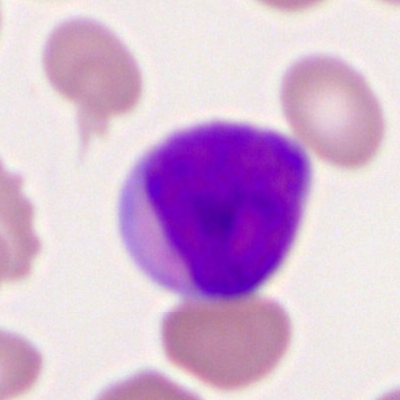

Q: What is the morphological classification of this cell?
A: Myeloblast.